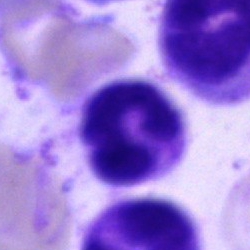 Q: What type of cell is this?
A: Segmented neutrophil.